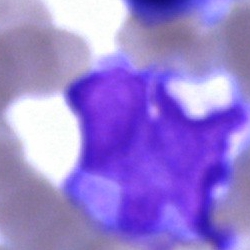
Cell — monocyte.